Bone marrow aspirate smear — 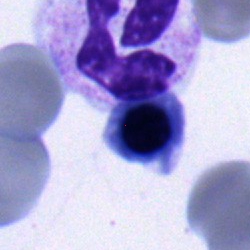 Cell at the center identified as an erythroblast.